40× oil immersion; cell of interest centered in the field; bone marrow aspirate smear
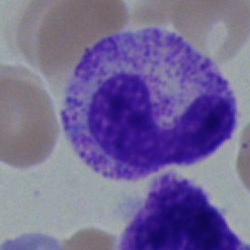Morphology — band-form neutrophil.